Image size 250×250; bone marrow smear — 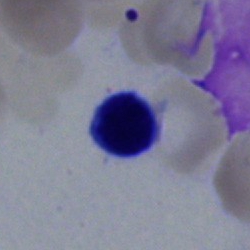 Morphological class = lymphocyte.